Bone marrow aspirate smear; brightfield microscopy, 40× oil immersion — 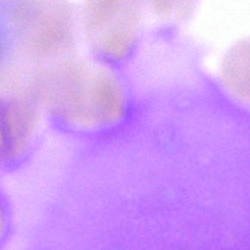 Morphology consistent with an artefact.